250×250. Bone marrow smear:
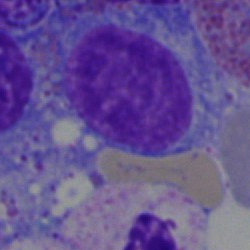Morphological class = lymphocyte.